Bone marrow aspirate smear.
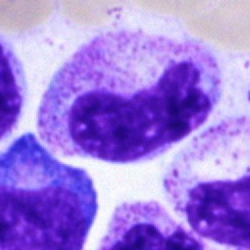 Cell: band-form neutrophil.